Bone marrow aspirate smear — 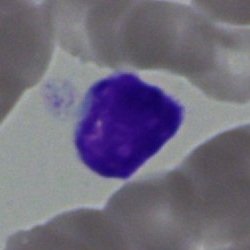This is a lymphocyte.